Peripheral blood film · 100× objective, oil immersion · 400×400.
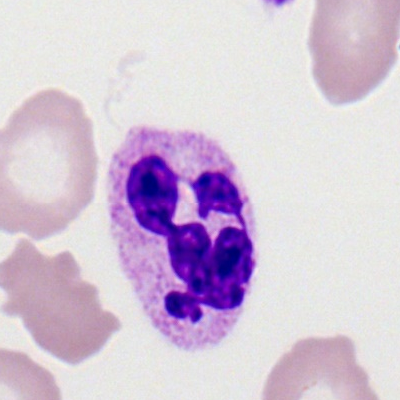
Morphology — segmented neutrophil.